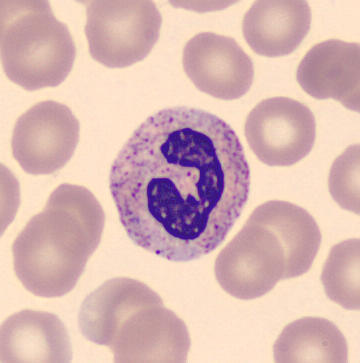
Peripheral blood smear.

The cell is neutrophil (segmented).